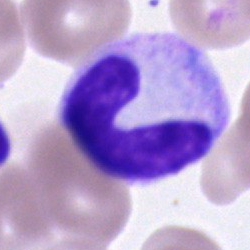

A band-form neutrophil on a bone marrow smear.